Bone marrow smear:
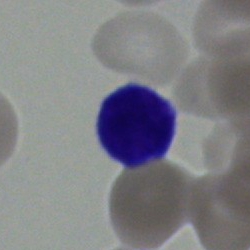 Specimen: bone marrow aspirate smear.
Morphological class: lymphocyte.
Lineage: lymphoid.